Bone marrow aspirate smear.
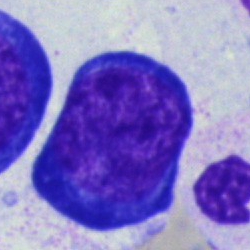

Proerythroblast.